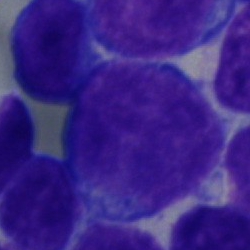

Classification — blast.